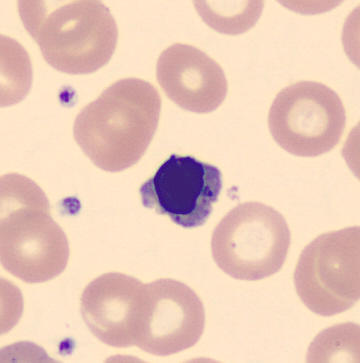
Peripheral blood film.
Classification: nucleated red blood cell.